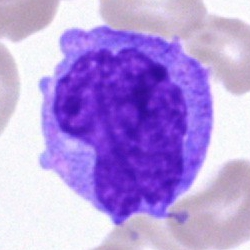
Specimen: bone marrow smear.
Morphological class: monocyte.
Lineage: myeloid.